40× objective, oil immersion. Bone marrow aspirate smear. May-Grünwald-Giemsa stain — 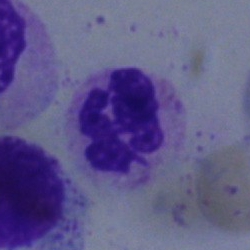
Q: What is the morphological classification of this cell?
A: A neutrophil (segmented).